40× oil immersion · bone marrow smear.
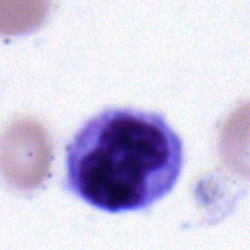A metamyelocyte.